Bone marrow smear · image size 250×250: 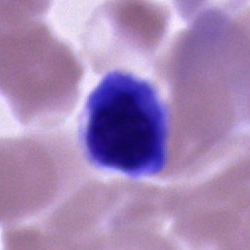
Q: Which cell type is shown here?
A: It is an unidentifiable cell.